May-Grünwald-Giemsa stain; bone marrow aspirate smear.
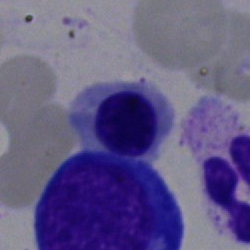 This is a nucleated red cell.